Bone marrow aspirate smear — 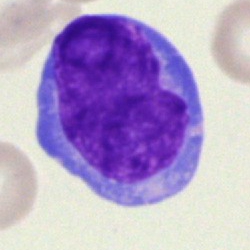

Cell at the center identified as a blast.